Bone marrow aspirate smear: 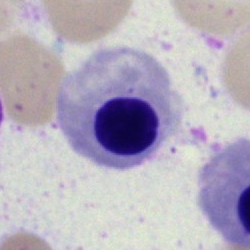

Showing an erythroblast.